Bone marrow smear:
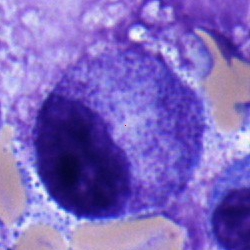
Q: Identify the cell.
A: This is a myelocyte.